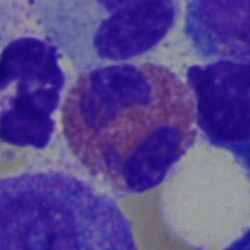

Impression — eosinophil.